Bone marrow aspirate smear. Cropped around one cell. 40× oil immersion:
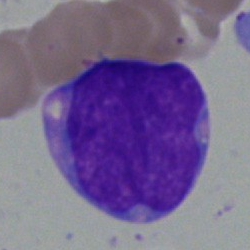 A blast.